400×400 px; peripheral blood film: 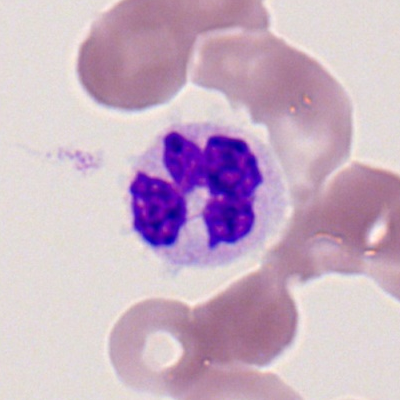 Showing a segmented neutrophil.